Bone marrow smear:
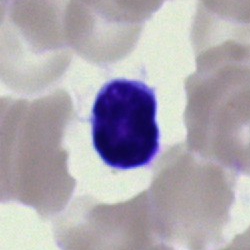 The classification is lymphocyte.